250×250 px · bone marrow aspirate smear.
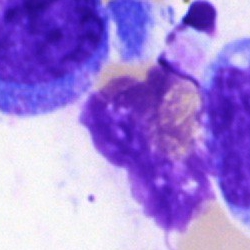
Showing an artefact.